Bone marrow aspirate smear. Brightfield microscopy, 40× oil immersion — 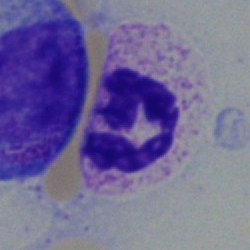
The morphological class is polymorphonuclear neutrophil.